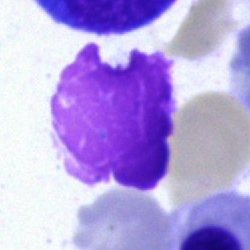Q: What is shown here?
A: Artefact.